250 by 250 pixels · bone marrow smear
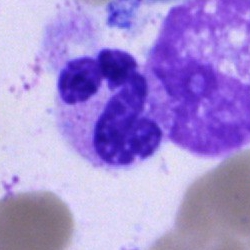 Showing a polymorphonuclear neutrophil.